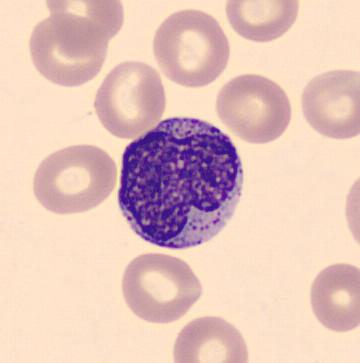
MGG-stained; peripheral blood film; CellaVision DM96 digital cell image.

This is a metamyelocyte.